Bone marrow smear — 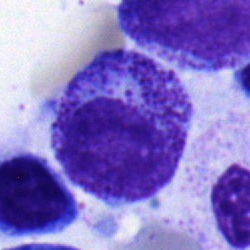

Specimen: bone marrow smear.
Classification: myelocyte.
Lineage: myeloid.